Bone marrow aspirate smear: 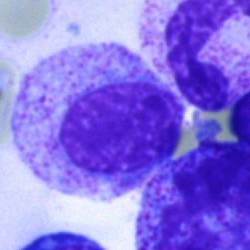

{"cell_type": "myelocyte", "lineage": "myeloid"}